Brightfield microscopy, 40× oil immersion. Bone marrow aspirate smear
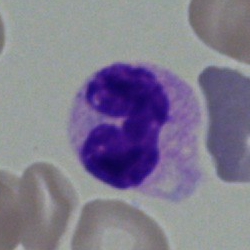

Q: Identify the cell.
A: It is a segmented neutrophil.